Bone marrow smear.
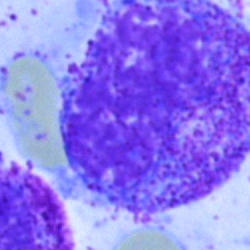

Impression — myelocyte.